Bone marrow smear; Pappenheim-stained
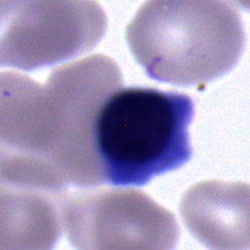

This is an erythroblast.